Image size 250×250. Bone marrow smear: 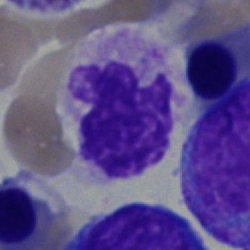
Impression → polymorphonuclear neutrophil.